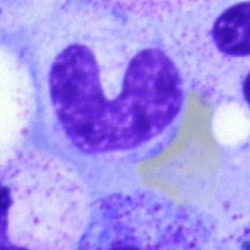

Morphology → neutrophil (band).